Bone marrow aspirate smear: 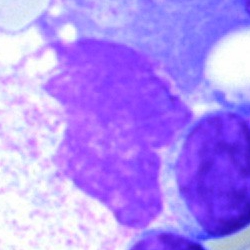Specimen: bone marrow smear.
Cell: artifact.